Bone marrow smear: 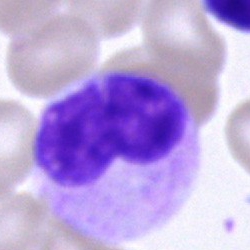 Morphology — metamyelocyte.